Bone marrow aspirate smear
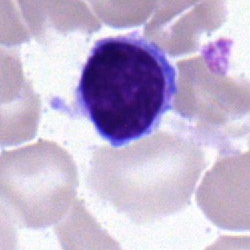
Classification = lymphocyte.